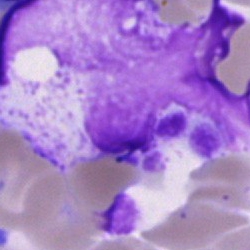 Specimen: bone marrow aspirate smear.
Classification: artifact.